Bone marrow smear
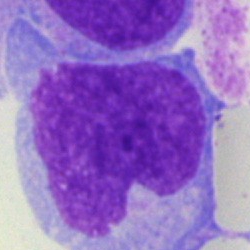

Morphology consistent with a monocyte.